Field centered on one cell; bone marrow aspirate smear; Pappenheim-stained:
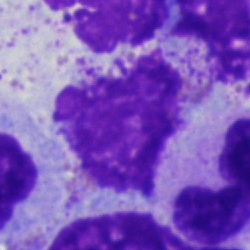Morphology — artifact.